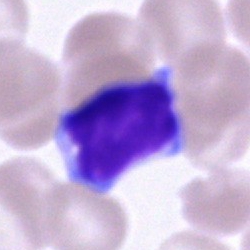

{"cell_type": "lymphocyte", "lineage": "lymphoid"}